Cell of interest centered in the field. Peripheral blood smear. M8 digital microscope (Precipoint), 100× oil immersion
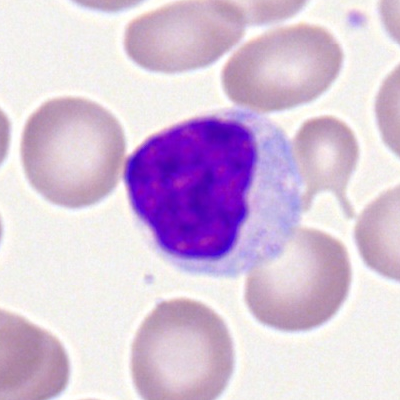Morphology — typical lymphocyte.